Bone marrow aspirate smear — 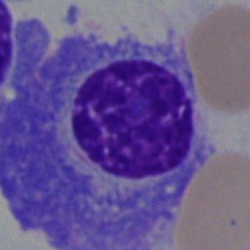 Q: What is shown here?
A: A plasma cell.